Bone marrow smear. Pappenheim-stained:
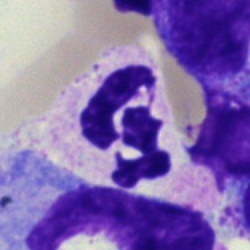Morphological class — neutrophil (segmented).